Bone marrow aspirate smear; 40× oil immersion — 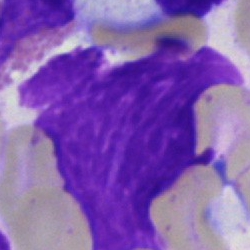
Artifact.